Bone marrow smear
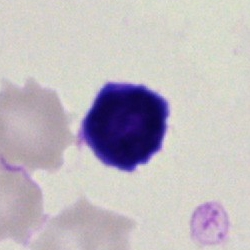The cell is artefact.